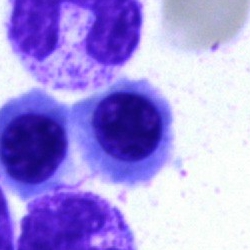

Q: What type of cell is this?
A: This is a normoblast.